Field centered on one cell · 250 by 250 pixels · bone marrow smear: 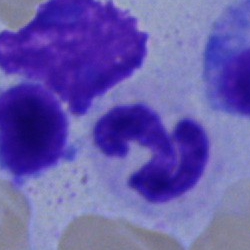

Cell = segmented neutrophil.